250 by 250 pixels · bone marrow aspirate smear · cell of interest centered in the field.
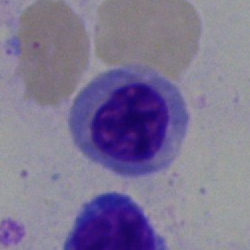 The cell is normoblast.